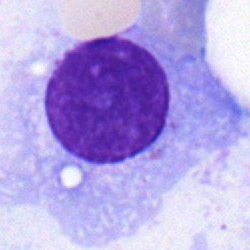

Specimen: bone marrow aspirate smear.
Morphological class: plasma cell.
Lineage: lymphoid.